Bone marrow smear:
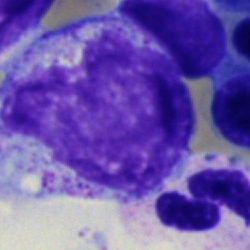

Q: What is shown here?
A: This is a myelocyte.